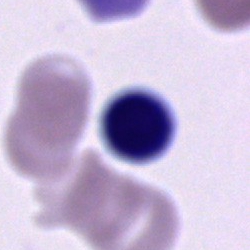Morphological class = unidentifiable cell.